Field centered on one cell. Pappenheim-stained. Bone marrow smear — 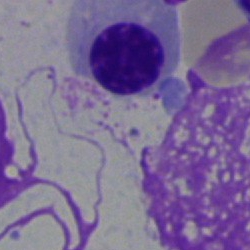 Showing a normoblast.